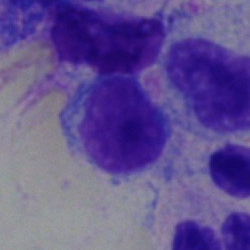

Single-cell crop from a bone marrow smear: lymphocyte.